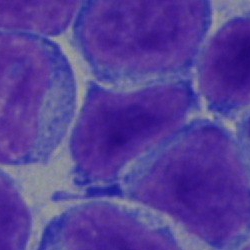
Q: What is the morphological classification of this cell?
A: A lymphocyte.